Pappenheim-stained · bone marrow aspirate smear.
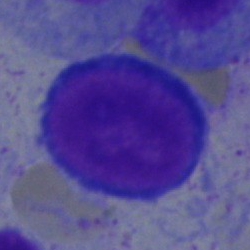

Cell at the center identified as a proerythroblast.